Bone marrow aspirate smear:
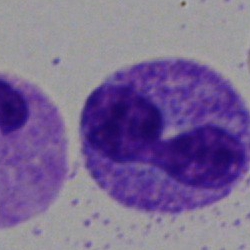Cell at the center identified as a neutrophil (segmented).